Bone marrow aspirate smear. Pappenheim-stained. 40× objective, oil immersion: 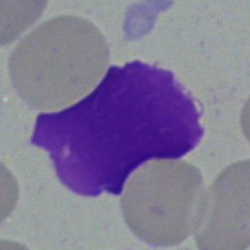Cell type = artifact.